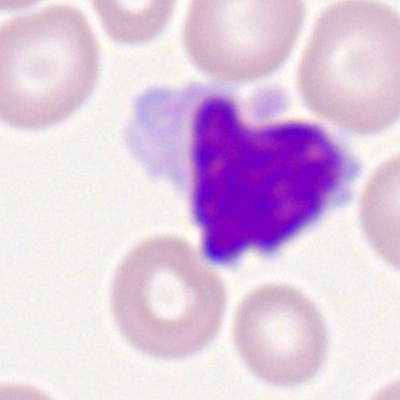Q: What is the morphological classification of this cell?
A: Typical lymphocyte.